Bone marrow smear; cropped around one cell: 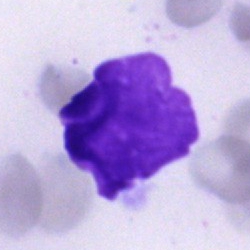
Morphology consistent with an artefact.